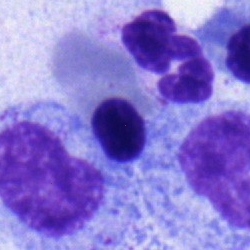

Impression — erythroblast.